Bone marrow smear; 250 by 250 pixels.
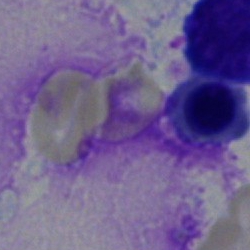Q: What type of cell is this?
A: This is an erythroblast.